May Grünwald-Giemsa stain; peripheral blood smear
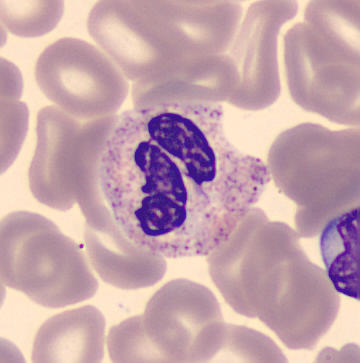

Morphology → polymorphonuclear neutrophil.